Bone marrow aspirate smear
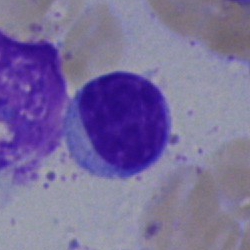

Cell type: lymphocyte.